Image size 250×250 · bone marrow smear:
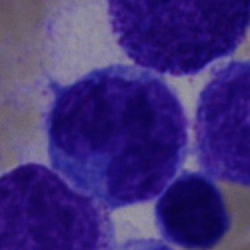Classification = blast cell.